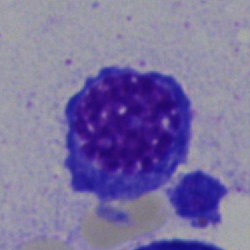
Showing a normoblast.